Bone marrow aspirate smear: 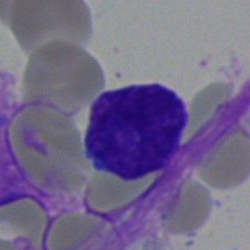Showing a lymphocyte.